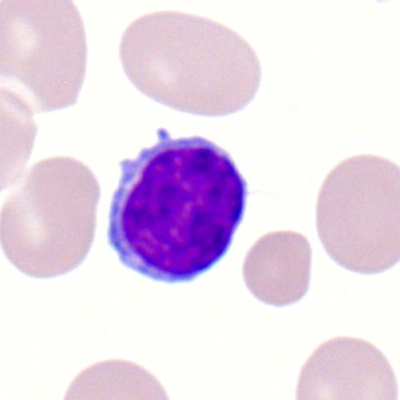
Q: What is shown here?
A: It is a lymphocyte.